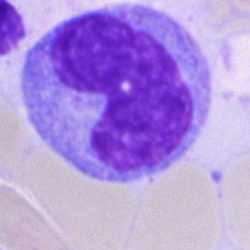
Cell type = monocyte.